Pappenheim-stained · bone marrow aspirate smear — 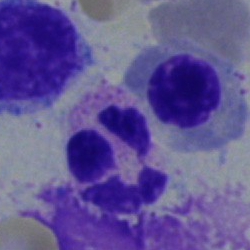
A neutrophil (segmented).